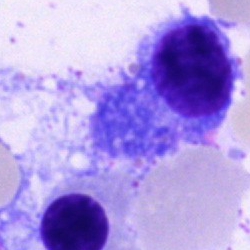

Impression → plasma cell.